Bone marrow aspirate smear; MGG-stained; brightfield, 40× oil-immersion objective:
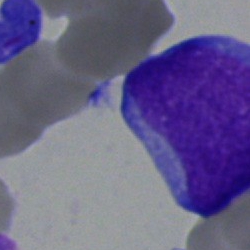
Q: What type of cell is this?
A: It is a blast.